Bone marrow aspirate smear · image size 250×250
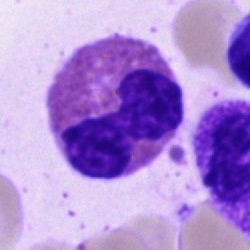Morphological class — eosinophilic granulocyte.